Peripheral blood film.
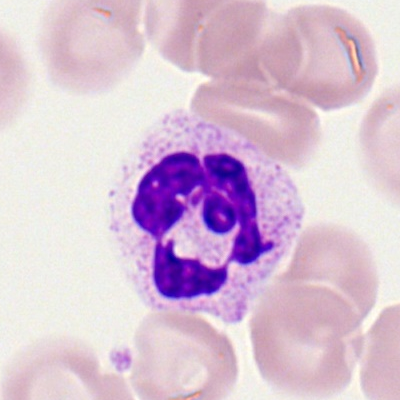Q: What type of cell is this?
A: Neutrophil (segmented).